Bone marrow aspirate smear · 250×250 px
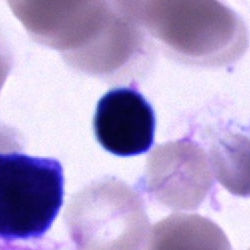

Showing an unidentifiable cell.